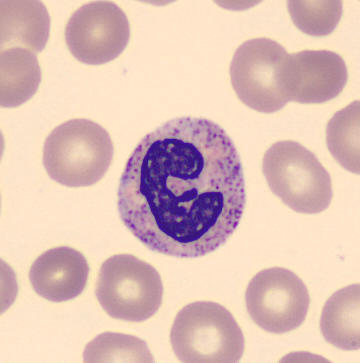 Peripheral blood smear · single-cell crop. {"cell_type": "band neutrophil", "lineage": "myeloid"}